Bone marrow aspirate smear
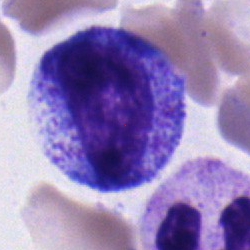
The morphological class is promyelocyte.